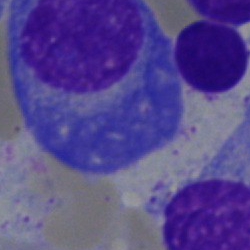
A plasmacyte on a bone marrow smear.